May-Grünwald-Giemsa stain; bone marrow smear; field centered on one cell: 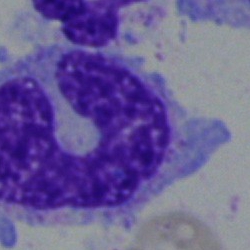

The morphological class is monocyte.